Bone marrow aspirate smear:
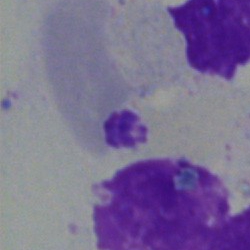
Classification: artefact.